40× objective, oil immersion. Bone marrow aspirate smear — 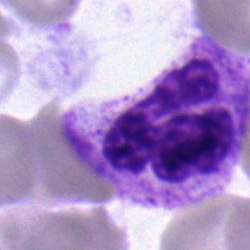
The cell shown is a neutrophil (segmented).